40× objective, oil immersion · bone marrow smear: 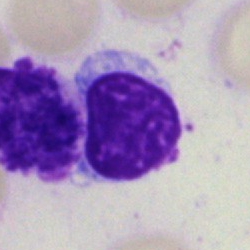
Cell type — lymphocyte.